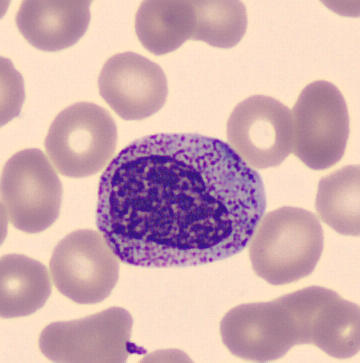

Morphology — myelocyte. Preparation: Automated cell imaging (CellaVision DM96) · peripheral blood film · 360×363.